May-Grünwald-Giemsa/Pappenheim stain; bone marrow smear:
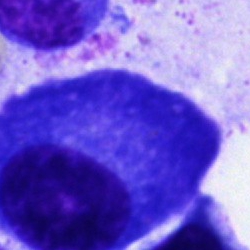

Q: What is shown here?
A: A plasma cell.